Bone marrow smear. Cropped around one cell. 40× oil immersion
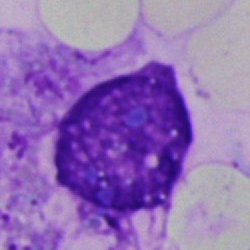
Cell at the center identified as an artefact.